Bone marrow smear · cell of interest centered in the field:
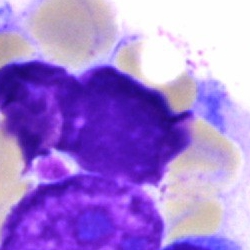

Artifact.